Bone marrow smear — 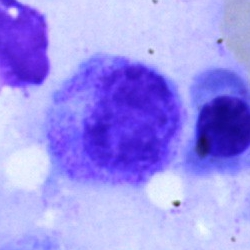

Morphological class — myelocyte.